Single-cell crop. Brightfield microscopy, 40× oil immersion. Bone marrow aspirate smear
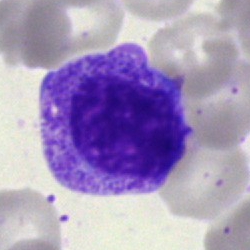Q: Identify the cell.
A: It is a myelocyte.